Bone marrow aspirate smear; brightfield microscopy, 40× oil immersion; Pappenheim-stained — 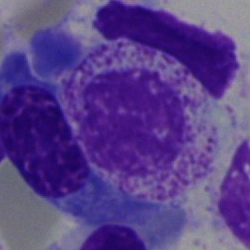 Q: What cell is this?
A: This is a myelocyte.